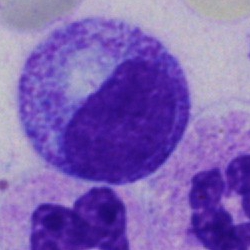

Q: Identify the cell.
A: It is a myelocyte.